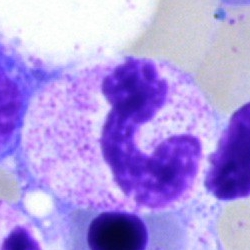Morphological class — polymorphonuclear neutrophil.